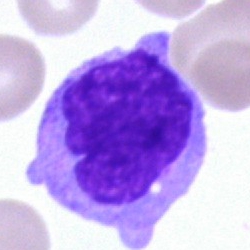
A monocyte.